May-Grünwald-Giemsa/Pappenheim stain · bone marrow smear — 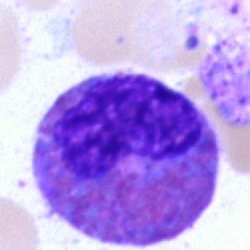

An eosinophil.